Brightfield, 40× oil-immersion objective; bone marrow smear.
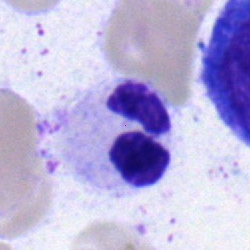 Impression — segmented neutrophil.